Bone marrow smear — 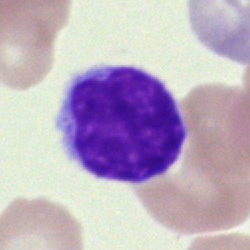

Q: Identify the cell.
A: A lymphocyte.